Bone marrow smear.
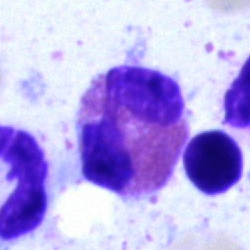

Classification — eosinophil.